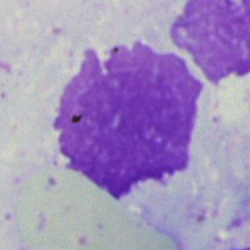 Specimen: bone marrow aspirate smear.
Cell: artifact.